Brightfield, 40× oil-immersion objective · bone marrow smear: 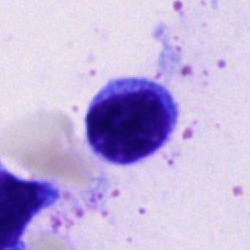The cell is lymphocyte.